Bone marrow aspirate smear: 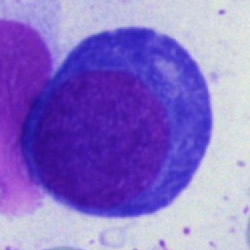
Proerythroblast.